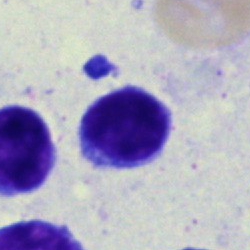 Impression → lymphocyte.